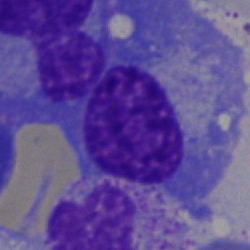
Cell type: plasmacyte.